Field centered on one cell; Pappenheim-stained; bone marrow smear:
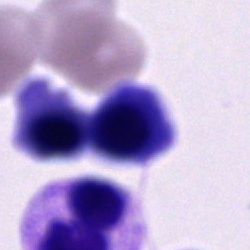
Morphological class: unidentifiable cell.